Bone marrow smear. Single-cell crop. May-Grünwald-Giemsa/Pappenheim stain
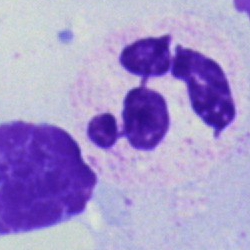
Morphology → neutrophil (segmented).